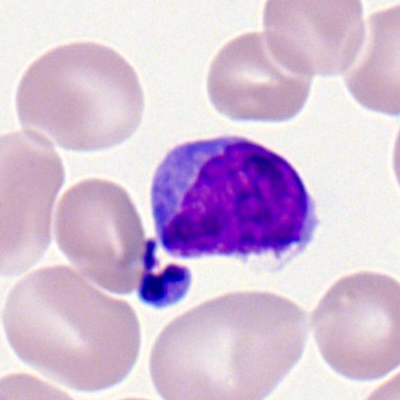 Lymphocyte.